Bone marrow smear
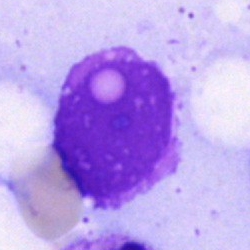

Q: What is shown here?
A: This is an artifact.